Cell of interest centered in the field; bone marrow aspirate smear:
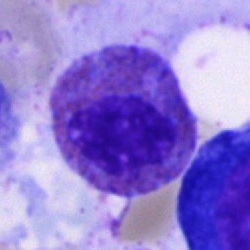 An eosinophilic granulocyte.